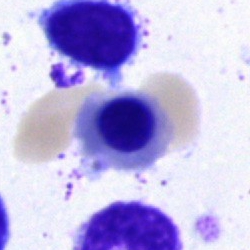

Bone marrow aspirate smear, cell at the center — nucleated red blood cell.